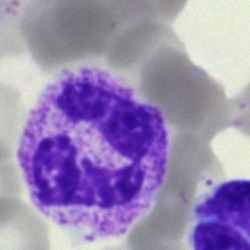Morphology → polymorphonuclear neutrophil.